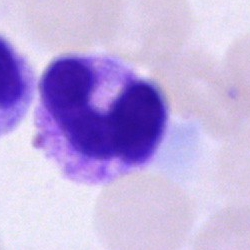 Cell type: neutrophil (segmented).